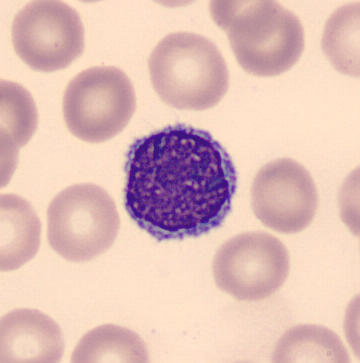

Peripheral blood smear.

{"cell_type": "lymphocyte", "lineage": "lymphoid"}